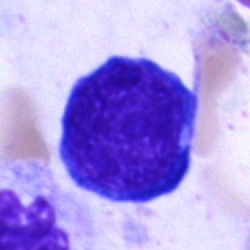 {"cell_type": "proerythroblast"}